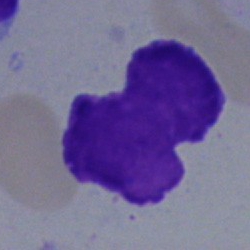Bone marrow smear showing an artefact.